Bone marrow smear
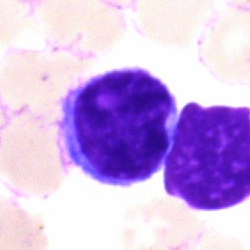 Morphology — lymphocyte.